Cell of interest centered in the field · bone marrow aspirate smear — 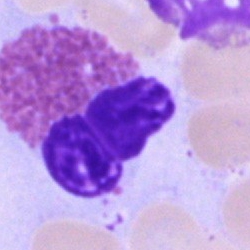
Morphology → eosinophilic granulocyte.